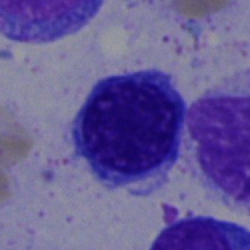 Classification = nucleated red cell.